400×400 px · peripheral blood smear — 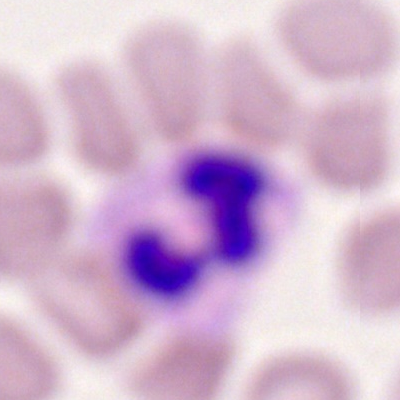 Segmented neutrophil.